Bone marrow smear.
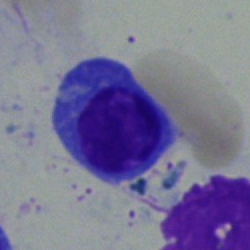

{"cell_type": "normoblast", "lineage": "erythroid"}